May-Grünwald-Giemsa stain. Bone marrow aspirate smear — 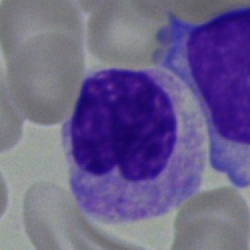

Specimen: bone marrow smear.
Morphological class: band-form neutrophil.
Lineage: myeloid.